Bone marrow aspirate smear:
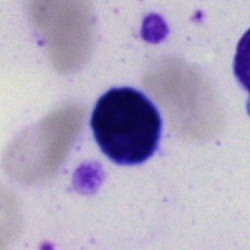 Q: What is shown here?
A: Artefact.